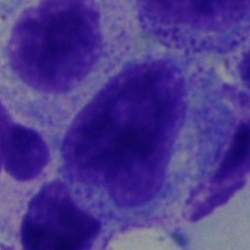
Promyelocyte.